Bone marrow smear — 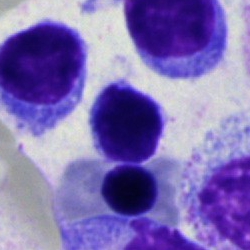

Q: What is the morphological classification of this cell?
A: A lymphocyte.